250×250 · bone marrow smear · 40× oil immersion
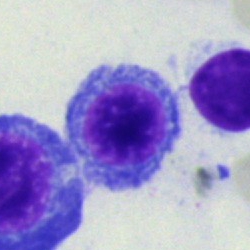Cell type — normoblast.